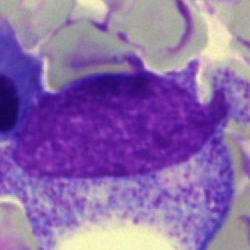

Cell at the center identified as a progranulocyte.